Brightfield microscopy, 40× oil immersion. Bone marrow aspirate smear: 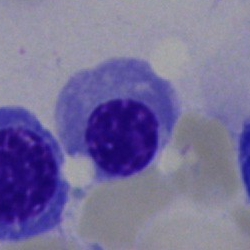

Q: What cell is this?
A: This is a nucleated red blood cell.